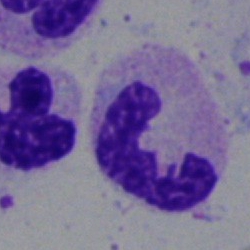
Q: Which cell type is shown here?
A: It is a polymorphonuclear neutrophil.